May-Grünwald-Giemsa/Pappenheim stain. Bone marrow aspirate smear — 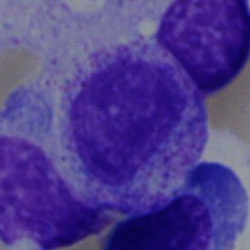
Impression — myelocyte.